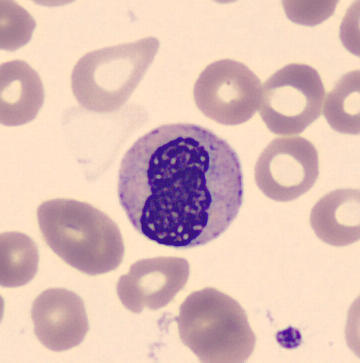Specimen: peripheral blood smear.
Cell type: metamyelocyte.
Lineage: myeloid.